Bone marrow aspirate smear
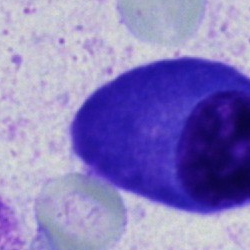Q: What type of cell is this?
A: A plasma cell.